Bone marrow smear. May-Grünwald-Giemsa/Pappenheim stain. Field centered on one cell — 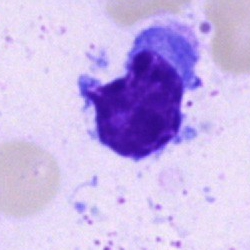
Cell — lymphocyte.